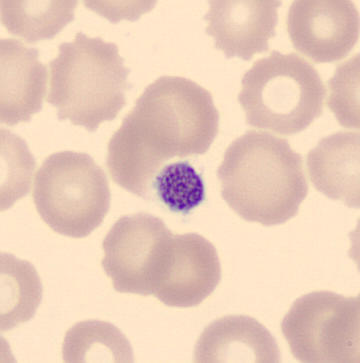
Identified as a thrombocyte.
Image: Peripheral blood film.